Bone marrow aspirate smear:
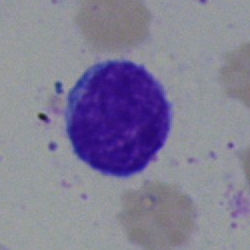 Q: What type of cell is this?
A: A lymphocyte.